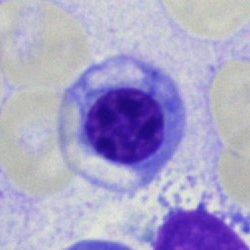Cell at the center identified as an erythroblast.